Bone marrow aspirate smear. Single-cell crop. May-Grünwald-Giemsa stain — 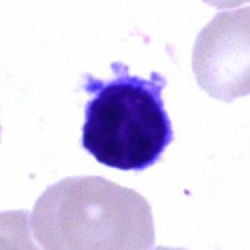

Morphology consistent with a lymphocyte.